Bone marrow smear; 250×250.
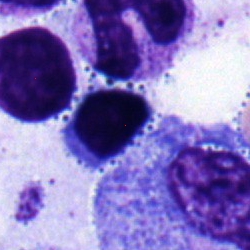
Q: What is shown here?
A: This is a nucleated red cell.